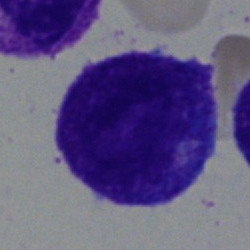 Bone marrow aspirate smear, cell at the center — progranulocyte.